Bone marrow aspirate smear:
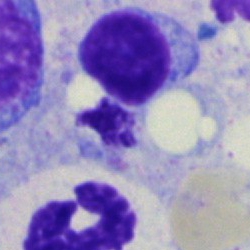

Cell at the center identified as a lymphocyte.